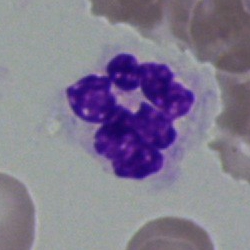
Q: What type of cell is this?
A: This is a segmented neutrophil.